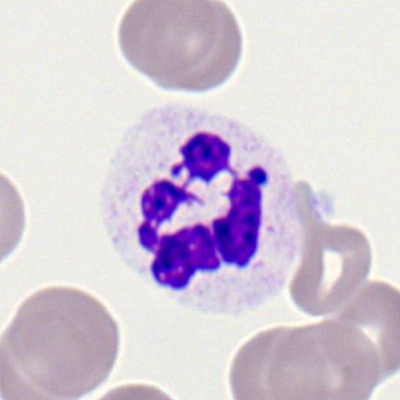 Impression → neutrophil (segmented).